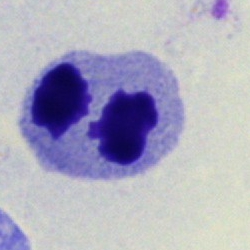Impression — nucleated red cell.